Pappenheim-stained; single-cell crop; bone marrow aspirate smear: 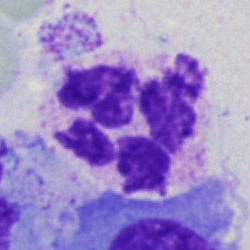

Cell at the center identified as a neutrophil (segmented).